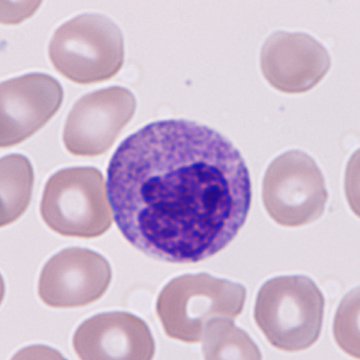
The morphological class is granulocyte precursor. Image: Peripheral blood smear.